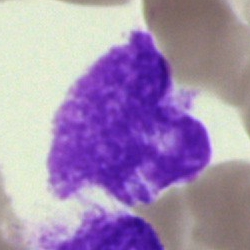 Morphology → artifact.